Bone marrow smear.
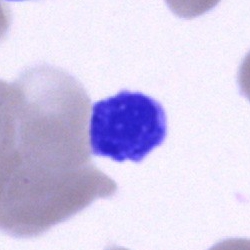 An artefact.